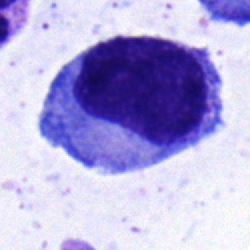
Cell: myelocyte.